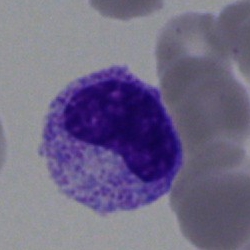

Showing a metamyelocyte.